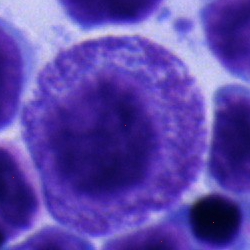
Cell at the center identified as a progranulocyte.